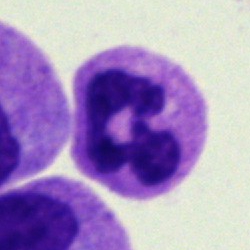A polymorphonuclear neutrophil.